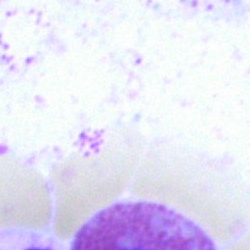

{"cell_type": "artefact"}